Bone marrow smear — 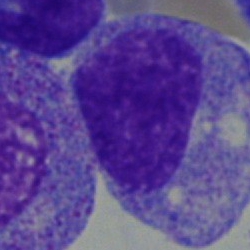

This is a progranulocyte.